Brightfield, 40× oil-immersion objective · bone marrow aspirate smear:
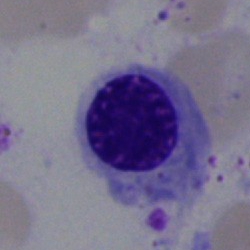This is a normoblast.